Bone marrow aspirate smear; 40× objective, oil immersion.
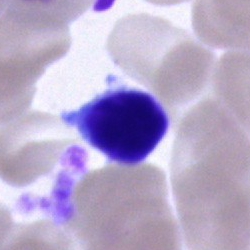 Showing a lymphocyte.